Bone marrow aspirate smear · cell of interest centered in the field · Pappenheim-stained — 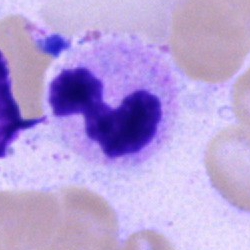
This is a polymorphonuclear neutrophil.